Bone marrow smear — 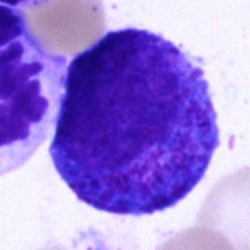

Cell at the center identified as a progranulocyte.